Bone marrow smear. 40× objective, oil immersion.
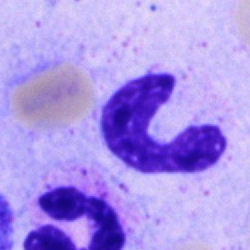 Morphology consistent with a band neutrophil.